Peripheral blood film. MGG stain. Cell of interest centered in the field — 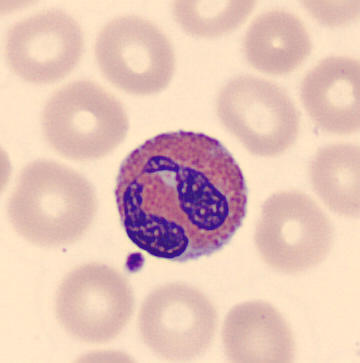
The cell type is eosinophil.